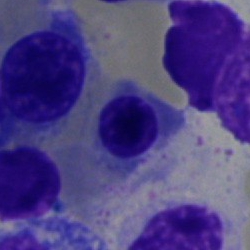 Classification = erythroblast.